40× oil immersion · bone marrow smear
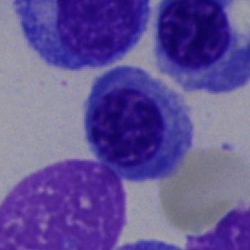 {"cell_type": "normoblast", "lineage": "erythroid"}